Peripheral blood film: 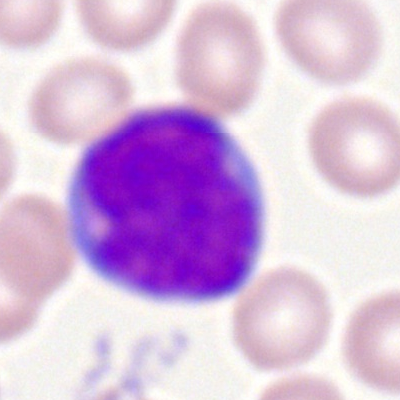Myeloblast.